MGG-stained. Peripheral blood film: 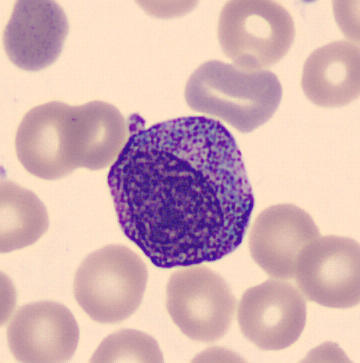The cell shown is a promyelocyte.